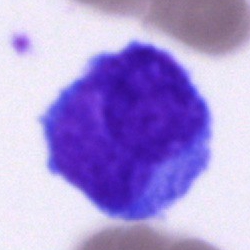
Q: What is shown here?
A: Blast.